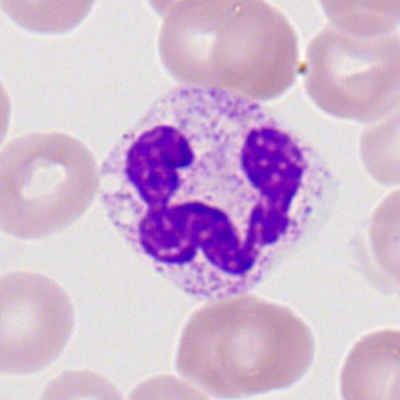Specimen: peripheral blood film.
Morphological class: segmented neutrophil.
Lineage: myeloid.